Bone marrow aspirate smear — 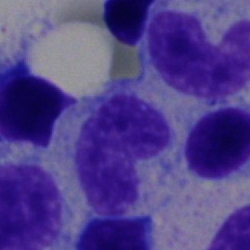The cell is stab cell.